Peripheral blood film. 100× oil immersion:
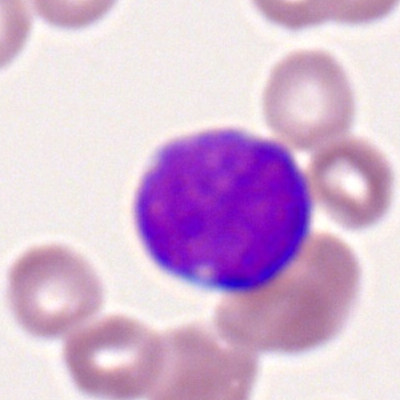Morphology — myeloblast.